Bone marrow aspirate smear:
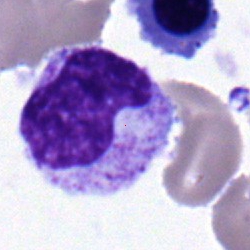

Q: Identify the cell.
A: It is a metamyelocyte.